Pappenheim-stained; bone marrow aspirate smear — 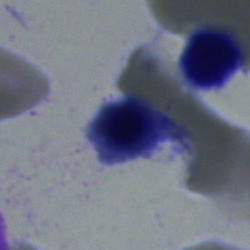 Morphological class — erythroblast.